Peripheral blood smear. M8 digital microscope (Precipoint), 100× oil immersion. Cell of interest centered in the field — 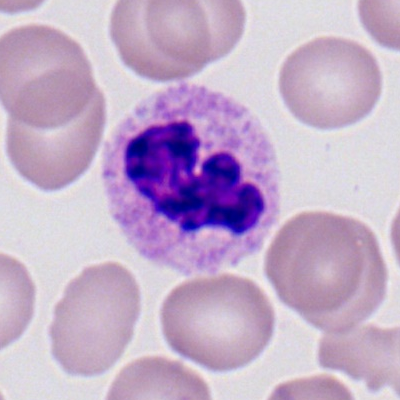
Morphology → polymorphonuclear neutrophil.